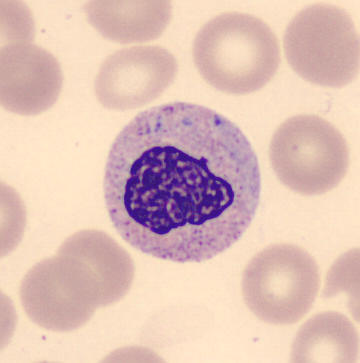Q: What cell is this?
A: A metamyelocyte.